Bone marrow aspirate smear:
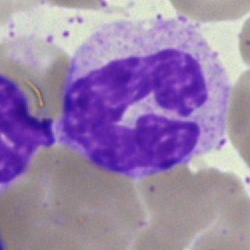 Classification: band-form neutrophil.